Bone marrow smear.
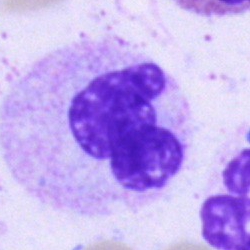
Morphology — polymorphonuclear neutrophil.